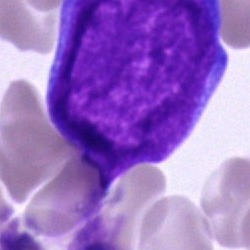

Specimen: bone marrow aspirate smear.
Cell: blast.